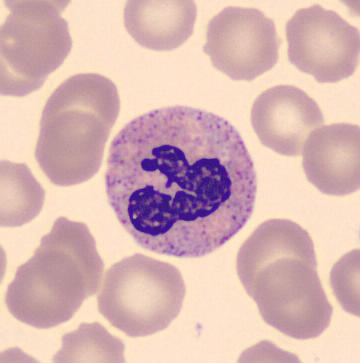 Cell type = neutrophil (segmented).
May-Grünwald-Giemsa-stained. Peripheral blood smear.